Bone marrow aspirate smear.
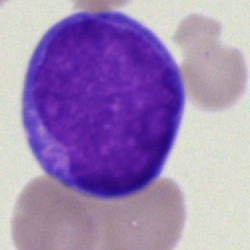Cell type = blast cell.